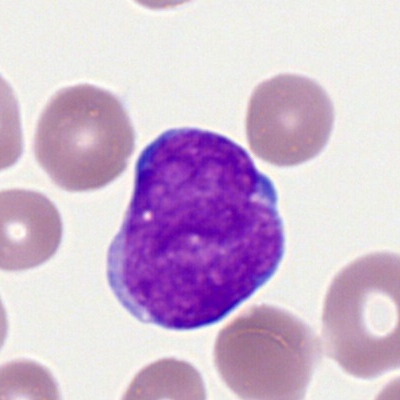

Q: Identify the cell.
A: It is a myeloblast.